Bone marrow aspirate smear:
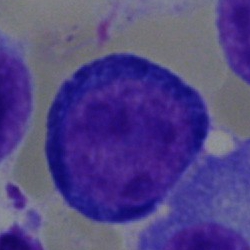Morphological class — proerythroblast.